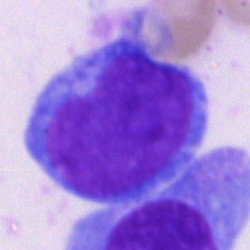

The cell is blast.